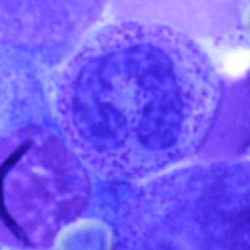 Bone marrow aspirate smear, cell at the center — neutrophil (segmented).